Bone marrow smear
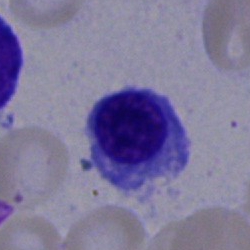

Impression — normoblast.